Bone marrow aspirate smear:
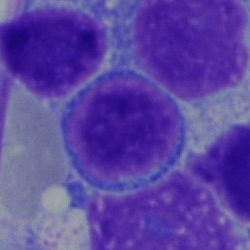 The cell shown is a lymphocyte.